Bone marrow aspirate smear.
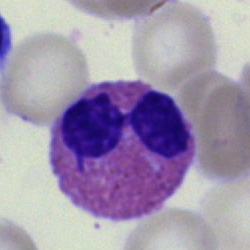
Cell type — eosinophil.